Bone marrow smear:
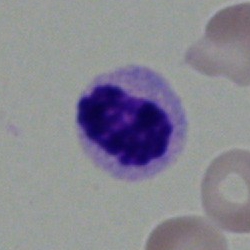 Cell — segmented neutrophil.